Single-cell crop; bone marrow smear:
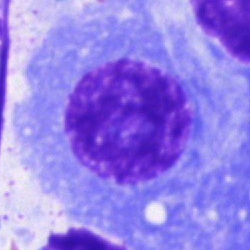

Q: Identify the cell.
A: This is a plasmacyte.